Bone marrow aspirate smear · cropped around one cell · brightfield microscopy, 40× oil immersion: 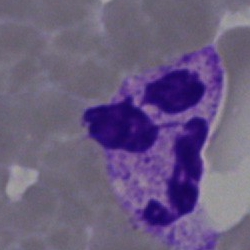 Cell type — polymorphonuclear neutrophil.